40× oil immersion; bone marrow smear — 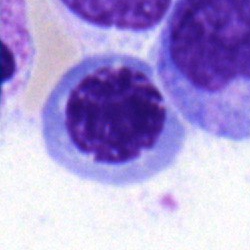
Q: What type of cell is this?
A: A nucleated red cell.